Peripheral blood smear:
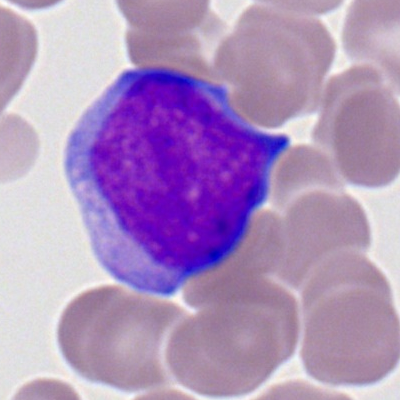A myeloid blast.